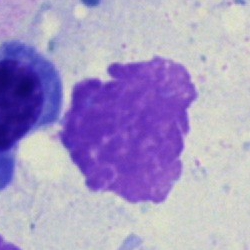 Specimen: bone marrow smear.
Classification: artefact.